Bone marrow smear — 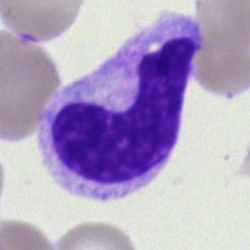The cell is band-form neutrophil.